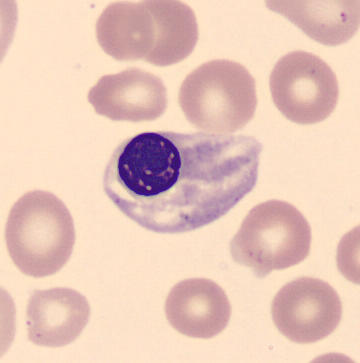
Acquisition: Imaged on a CellaVision DM96 analyser · peripheral blood film.

Q: Identify the cell.
A: It is an erythroblast.